MGG-stained. 40× oil immersion. Bone marrow smear — 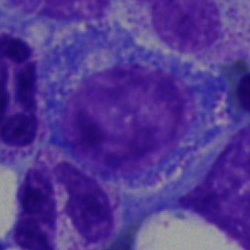

Classification = progranulocyte.